Bone marrow aspirate smear.
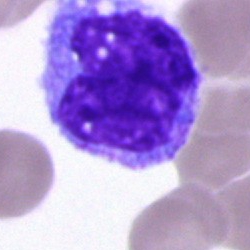 Specimen: bone marrow smear.
Cell: monocyte.
Lineage: myeloid.